Bone marrow aspirate smear; brightfield, 40× oil-immersion objective
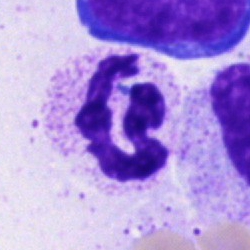Segmented neutrophil.